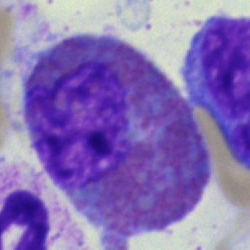
An eosinophilic granulocyte on a bone marrow smear.